Bone marrow smear.
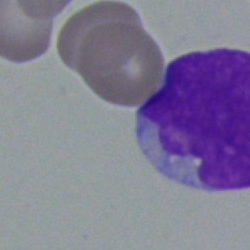 Cell at the center identified as a blast.